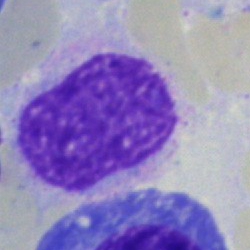 Cell type — artefact.